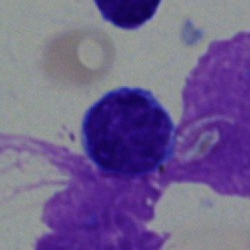
Impression → lymphocyte.